Bone marrow smear.
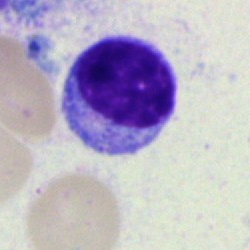 A lymphocyte.